Bone marrow aspirate smear.
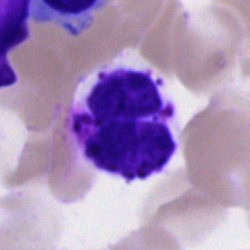

Cell at the center identified as a basophilic granulocyte.